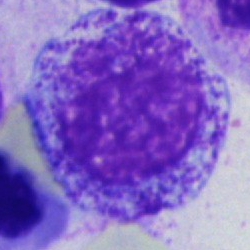 This is a promyelocyte.